Bone marrow smear:
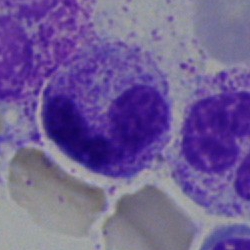

A polymorphonuclear neutrophil.